Bone marrow aspirate smear; MGG-stained: 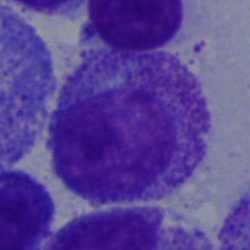Q: What is shown here?
A: Myelocyte.